Peripheral blood smear:
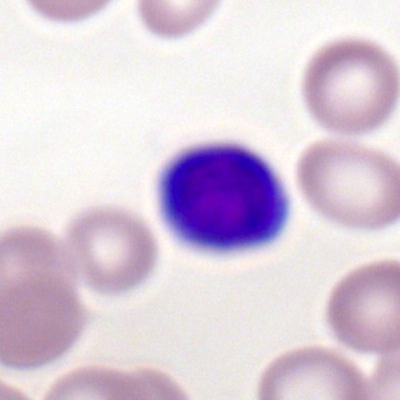
Specimen: peripheral blood film.
Morphological class: typical lymphocyte.
Lineage: lymphoid.